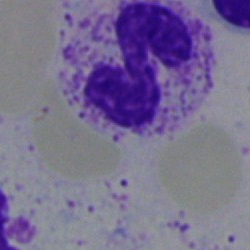

Classification = segmented neutrophil.